Bone marrow aspirate smear · single-cell crop — 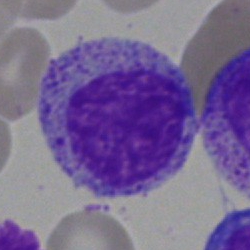

Q: What is the morphological classification of this cell?
A: It is a myelocyte.